Bone marrow aspirate smear. 250 by 250 pixels.
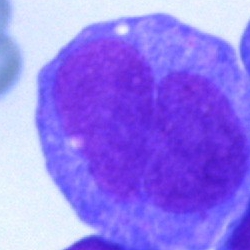
Cell at the center identified as a blast.